Brightfield microscopy, 40× oil immersion. Bone marrow aspirate smear: 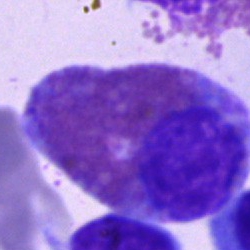

An eosinophilic granulocyte.